Bone marrow aspirate smear:
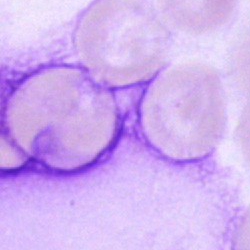
Artefact.